Bone marrow aspirate smear — 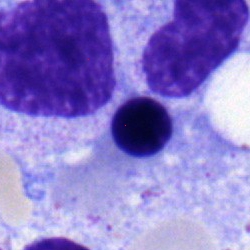

Cell type — nucleated red blood cell.